Bone marrow aspirate smear.
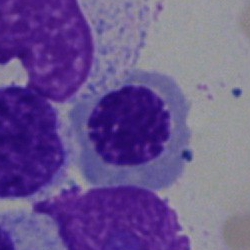
The classification is nucleated red cell.